Bone marrow aspirate smear; brightfield microscopy, 40× oil immersion; cell of interest centered in the field: 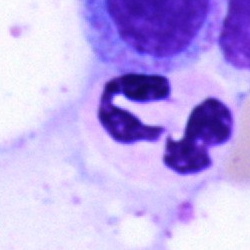Morphology → polymorphonuclear neutrophil.